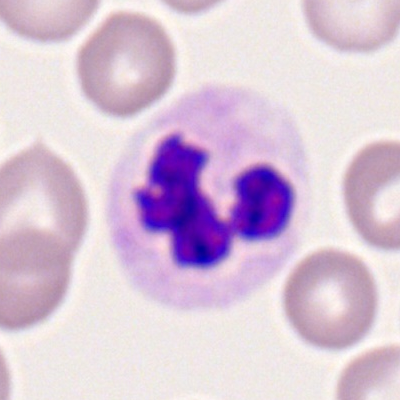

Polymorphonuclear neutrophil.